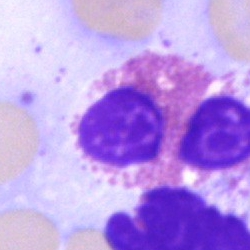 Bone marrow aspirate smear, cell at the center — eosinophilic granulocyte.